Bone marrow smear.
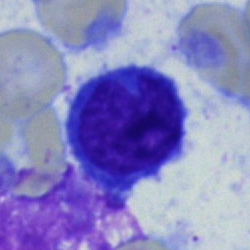The cell type is lymphocyte.